Peripheral blood film:
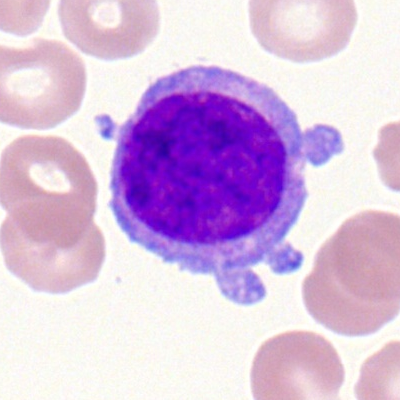

The morphological class is typical lymphocyte.